Bone marrow smear. 250×250:
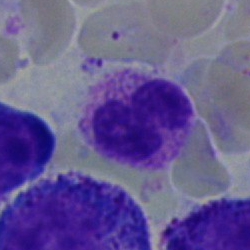The cell shown is a segmented neutrophil.